Bone marrow smear: 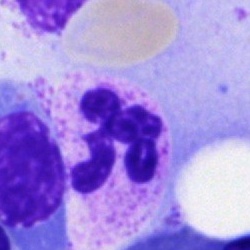Specimen: bone marrow aspirate smear.
Cell: segmented neutrophil.
Lineage: myeloid.